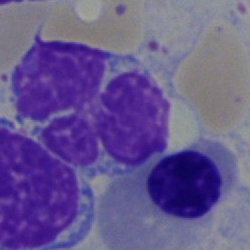Specimen: bone marrow smear.
Morphological class: nucleated red cell.